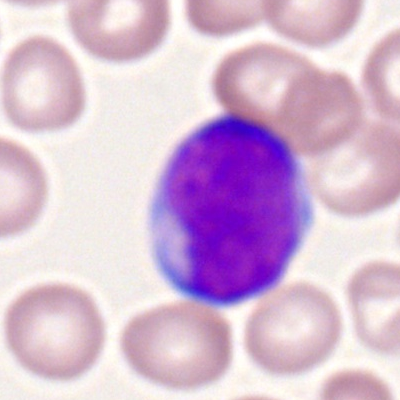

{"cell_type": "myeloid blast"}